Bone marrow smear
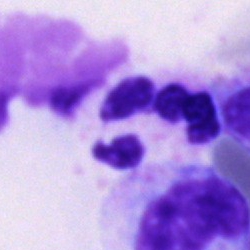 Showing a polymorphonuclear neutrophil.